Bone marrow aspirate smear — 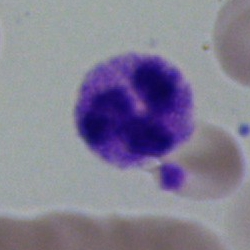

Specimen: bone marrow smear.
Morphological class: polymorphonuclear neutrophil.